Cell of interest centered in the field. Bone marrow smear. 250 by 250 pixels:
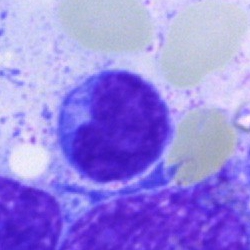
Showing a lymphocyte.